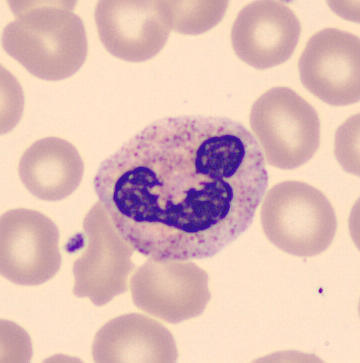Q: Which cell type is shown here?
A: It is a segmented neutrophil.
Peripheral blood film.